Peripheral blood film: 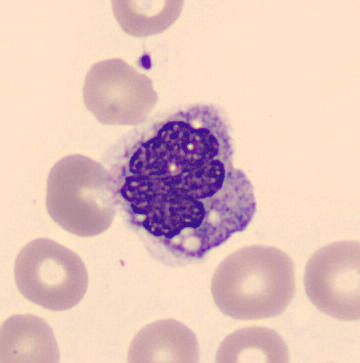 Morphology consistent with a monocyte.